M8 digital microscope (Precipoint), 100× oil immersion; peripheral blood film — 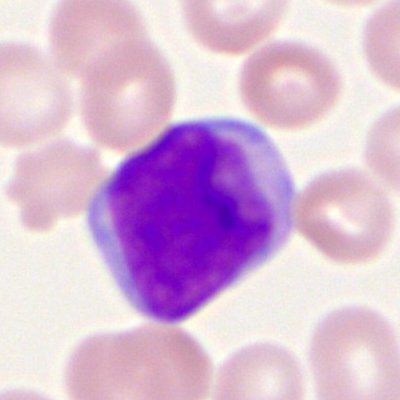
Q: What type of cell is this?
A: It is a myeloblast.